MGG-stained · bone marrow smear — 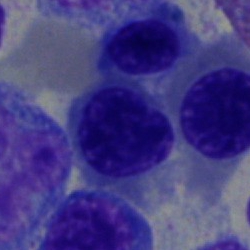

Q: Which cell type is shown here?
A: It is a normoblast.